Bone marrow smear — 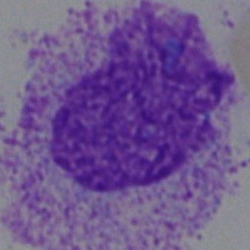 Cell at the center identified as an artefact.